May-Grünwald-Giemsa/Pappenheim stain; single-cell crop; bone marrow smear.
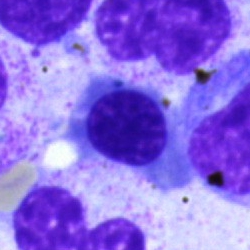Q: Which cell type is shown here?
A: A nucleated red blood cell.